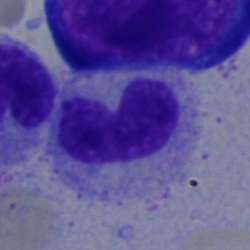

Cell type = band neutrophil.